Bone marrow aspirate smear: 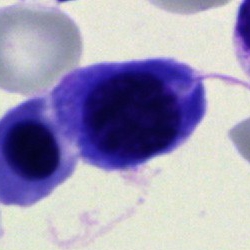 Q: What type of cell is this?
A: An erythroblast.